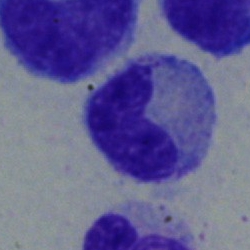 Showing a stab cell.